May-Grünwald-Giemsa stain. Bone marrow aspirate smear. Single-cell crop.
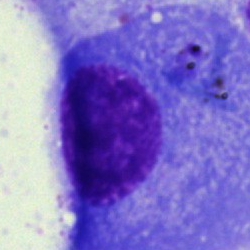Morphological class — plasma cell.